40× oil immersion · bone marrow smear
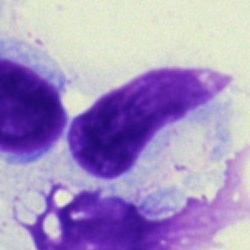Morphological class = artefact.